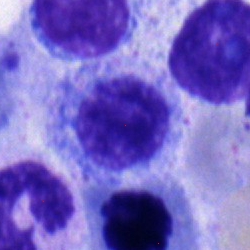Cell type = myelocyte.